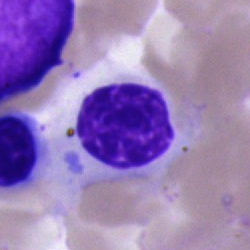Impression → erythroblast.